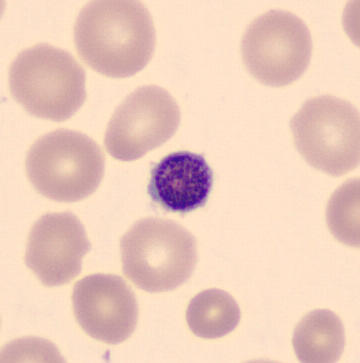 Acquisition: Peripheral blood smear. Morphology consistent with a thrombocyte.